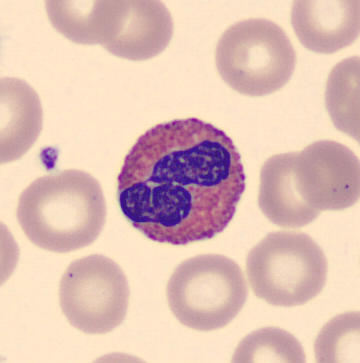 Preparation: Peripheral blood film · 360×363. Showing an eosinophil.